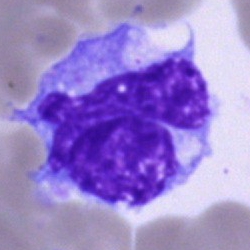Cell type: monocyte.